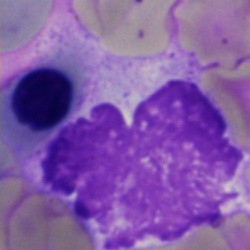A normoblast on a bone marrow smear.